May-Grünwald-Giemsa/Pappenheim stain · 40× oil immersion · bone marrow aspirate smear — 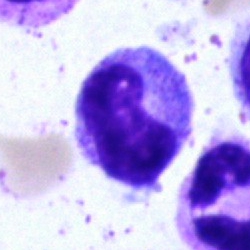

Q: What cell is this?
A: Metamyelocyte.